Single-cell crop; 250 by 250 pixels; bone marrow aspirate smear — 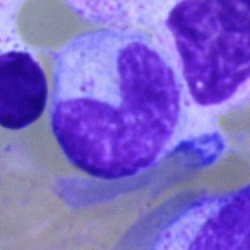
Morphology consistent with a neutrophil (band).